40× oil immersion. Bone marrow smear
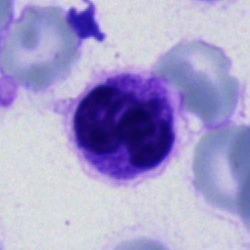 Morphological class — neutrophil (segmented).